Bone marrow aspirate smear. Pappenheim-stained. 250 by 250 pixels.
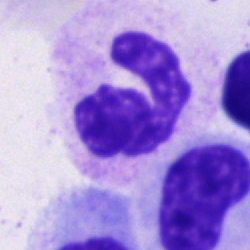
Cell = polymorphonuclear neutrophil.